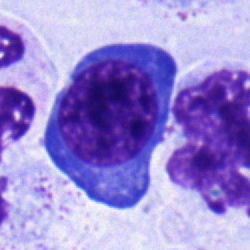
Nucleated red cell.